250×250 px; bone marrow smear; cell of interest centered in the field:
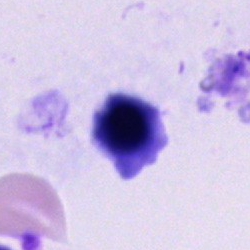

Showing an unidentifiable cell.